Bone marrow smear · field centered on one cell
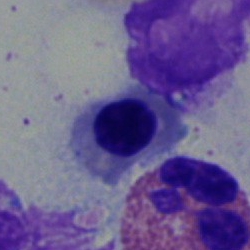

This is a nucleated red cell.